Bone marrow aspirate smear. Pappenheim-stained. Single-cell crop — 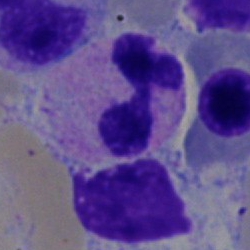

Specimen: bone marrow aspirate smear.
Cell type: neutrophil (segmented).